Peripheral blood smear.
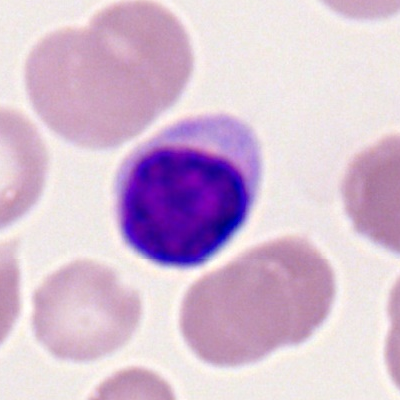Morphology → lymphocyte.